Image size 250×250; bone marrow aspirate smear — 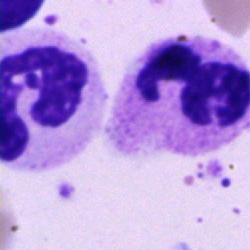
The cell shown is a segmented neutrophil.